Field centered on one cell · brightfield, 100× oil-immersion objective · peripheral blood film
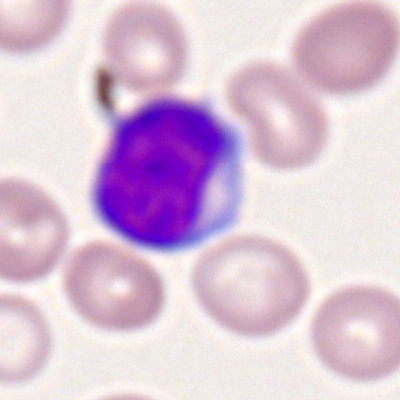
The cell type is typical lymphocyte.